40× oil immersion; bone marrow smear.
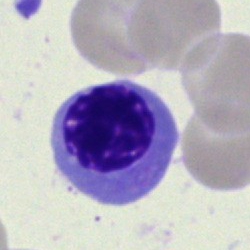
Cell type = normoblast.